Bone marrow smear · MGG-stained — 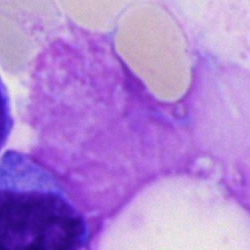Classification: artefact.